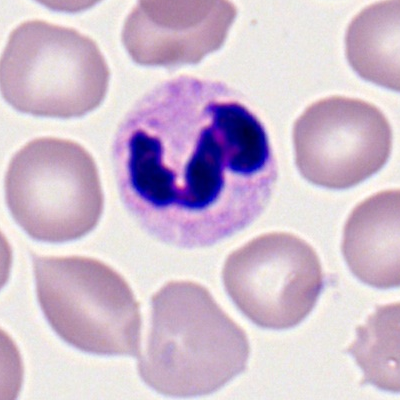
Segmented neutrophil.